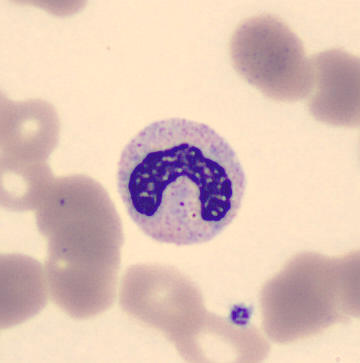Image: Peripheral blood film.
Impression → neutrophil (band).